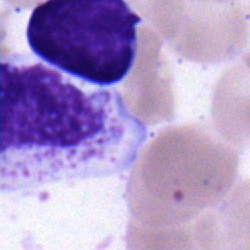

Q: Identify the cell.
A: It is a polymorphonuclear neutrophil.